Brightfield, 40× oil-immersion objective · single-cell crop · bone marrow aspirate smear
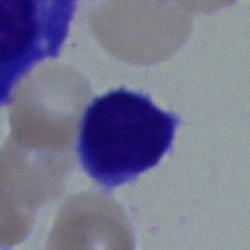
Lymphocyte.